Bone marrow aspirate smear. 40× oil immersion: 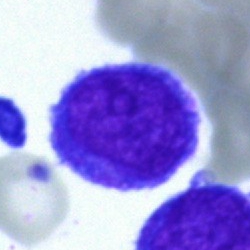

A blast cell.